Bone marrow aspirate smear · May-Grünwald-Giemsa/Pappenheim stain
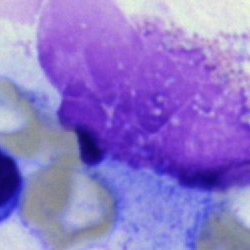
This is an artifact.